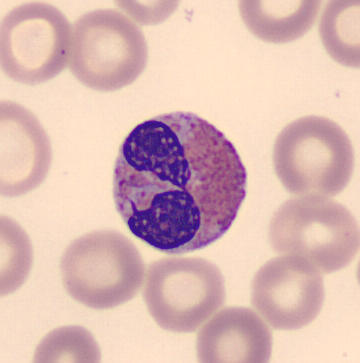

Peripheral blood film, cell at the center — eosinophilic granulocyte.